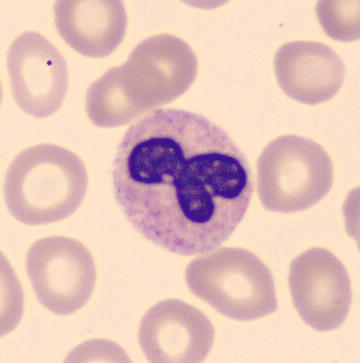
Preparation: Peripheral blood smear · MGG stain.

Showing a band neutrophil.